Bone marrow smear — 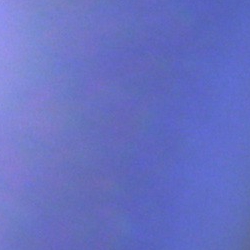 Impression — artifact.